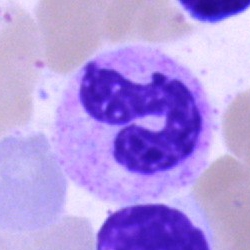
Q: What type of cell is this?
A: A neutrophil (segmented).